Bone marrow smear.
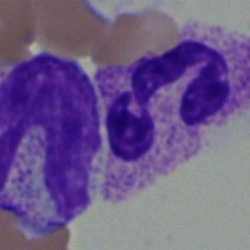Classification = neutrophil (segmented).